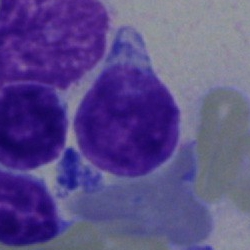Cell type = blast.